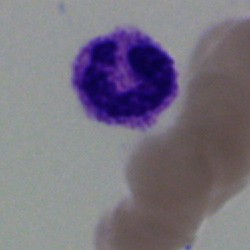 Morphology consistent with a segmented neutrophil.